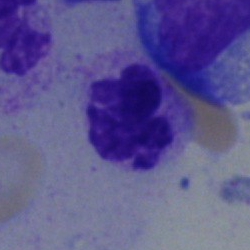The cell shown is a polymorphonuclear neutrophil.